Bone marrow smear.
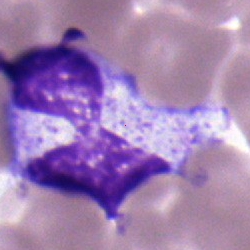
Morphology consistent with a neutrophil (segmented).